Bone marrow aspirate smear
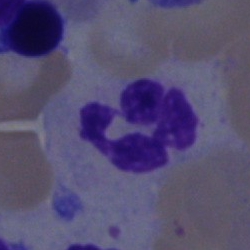

Classification = polymorphonuclear neutrophil.